Bone marrow smear: 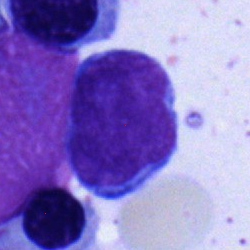
Q: What type of cell is this?
A: It is a lymphocyte.